Bone marrow aspirate smear — 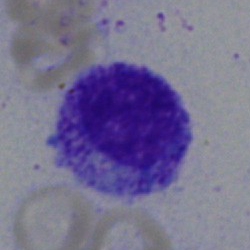
Cell: promyelocyte.